Bone marrow smear. Cell of interest centered in the field: 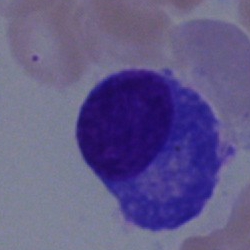 A plasma cell.